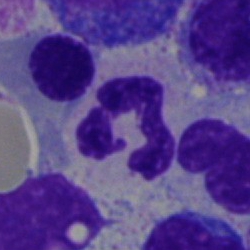 Morphology — segmented neutrophil.